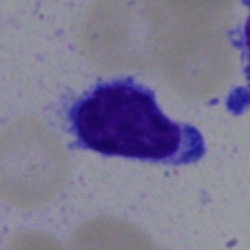Q: What is the morphological classification of this cell?
A: Lymphocyte.